400×400 · peripheral blood smear
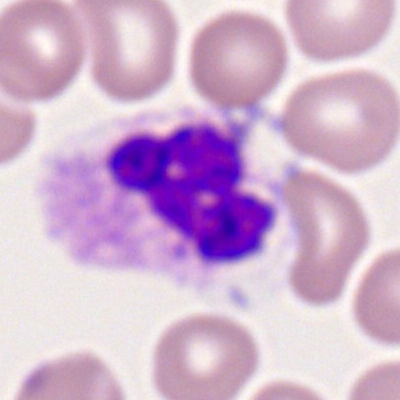
Cell at the center identified as a neutrophil (segmented).